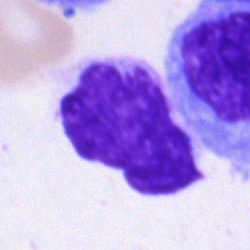
Morphology consistent with an artifact.